Bone marrow smear; 40× oil immersion — 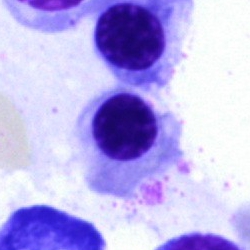

Showing an erythroblast.